Pappenheim-stained. Bone marrow aspirate smear. Cropped around one cell.
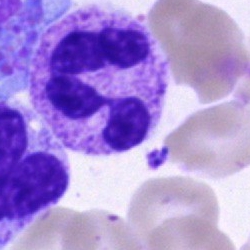
Morphology — segmented neutrophil.